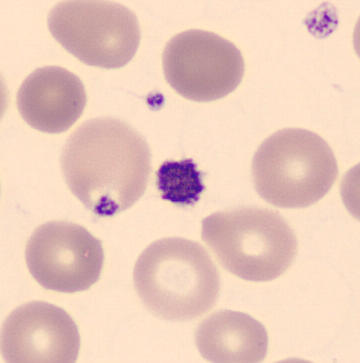Impression → platelet. Peripheral blood film.